Brightfield, 40× oil-immersion objective · single-cell crop · bone marrow smear.
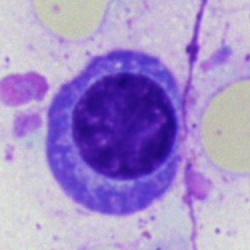

A plasmacyte.